Peripheral blood smear — 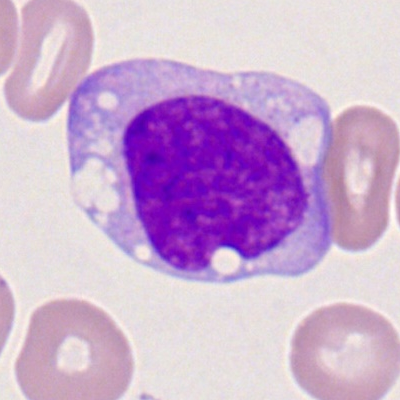
This is a monoblast.